Bone marrow smear
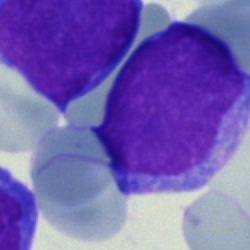

The cell is blast.